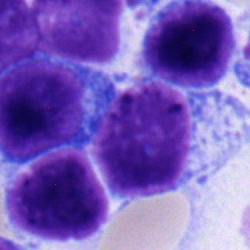

Single-cell crop from a bone marrow smear: lymphocyte.